Bone marrow aspirate smear:
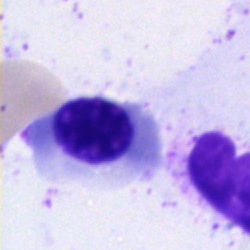

Morphology consistent with a nucleated red cell.